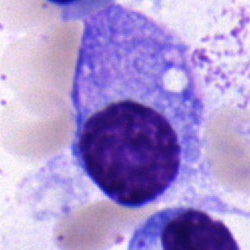 Classification: plasma cell.